Bone marrow smear
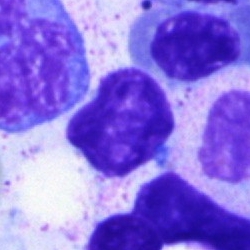Q: What is shown here?
A: An artefact.